Bone marrow smear: 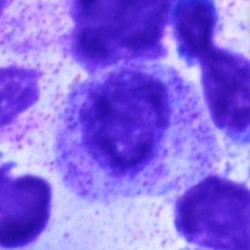 Myelocyte.